Bone marrow aspirate smear; May-Grünwald-Giemsa stain; cell of interest centered in the field — 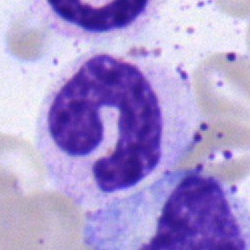

Classification = stab cell.